Bone marrow aspirate smear — 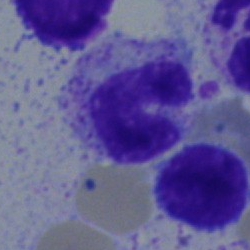Q: What is shown here?
A: Stab cell.